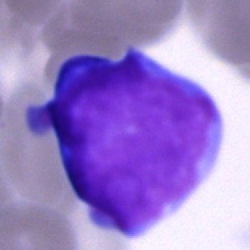
Morphological class: blast cell.